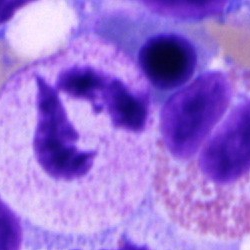
The cell is polymorphonuclear neutrophil.